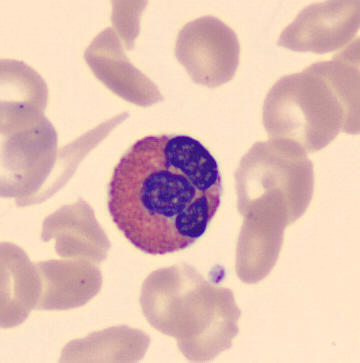
Image: May Grünwald-Giemsa stain. Peripheral blood film.
Eosinophilic granulocyte.